400 by 400 pixels; cropped around one cell; peripheral blood film — 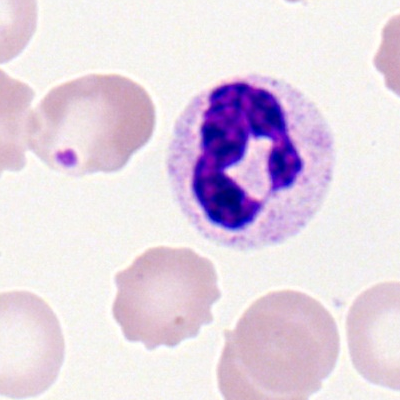 Cell at the center identified as a segmented neutrophil.